Bone marrow smear; image size 250×250:
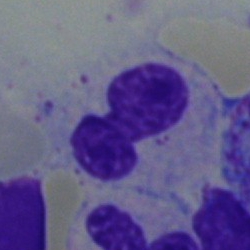Q: What type of cell is this?
A: This is a band neutrophil.